Image size 250×250; 40× objective, oil immersion; bone marrow smear
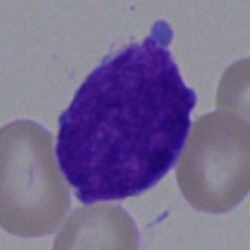

Morphology consistent with a blast.